Single-cell crop. Bone marrow smear.
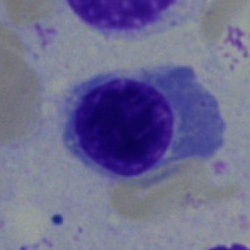 Q: Which cell type is shown here?
A: Nucleated red blood cell.